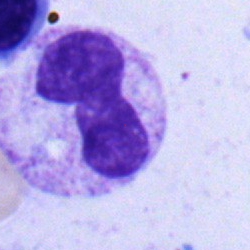Specimen: bone marrow aspirate smear.
Classification: stab cell.
Lineage: myeloid.